Bone marrow smear
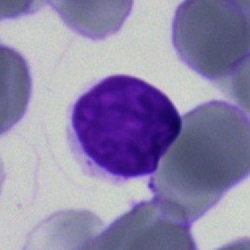
Morphology — lymphocyte.